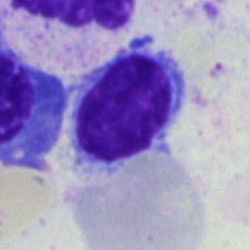 A lymphocyte on a bone marrow smear.